Bone marrow smear: 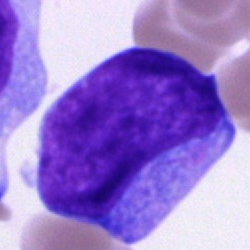Classification — blast cell.